100× oil immersion, 14.14 px/µm. Romanowsky stain. Peripheral blood smear: 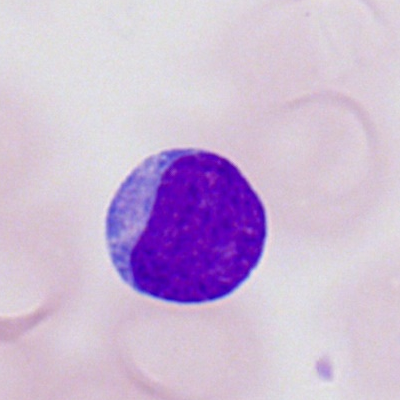
Specimen: peripheral blood film.
Cell type: myeloid blast.